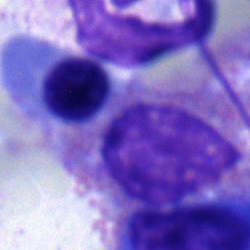A band-form neutrophil.